Bone marrow aspirate smear — 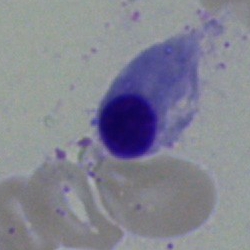Classification: nucleated red cell.